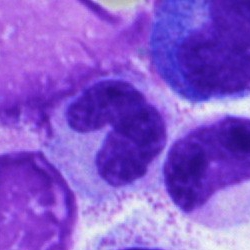Classification = band neutrophil.